Bone marrow aspirate smear:
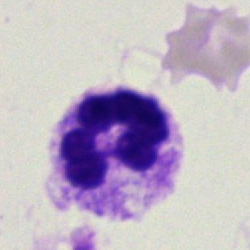

Morphology — segmented neutrophil.